Bone marrow aspirate smear.
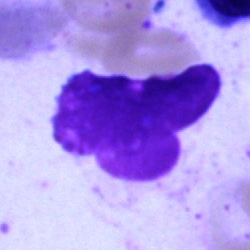

Specimen: bone marrow aspirate smear.
Cell: artifact.